Cropped around one cell; bone marrow smear; 40× objective, oil immersion: 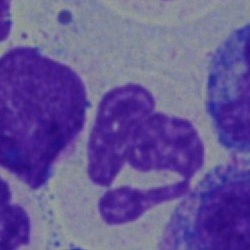{"cell_type": "stab cell", "lineage": "myeloid"}